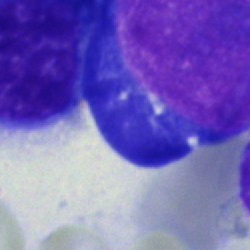
Single-cell crop from a bone marrow smear: pronormoblast.